Bone marrow aspirate smear. Brightfield, 40× oil-immersion objective. MGG-stained — 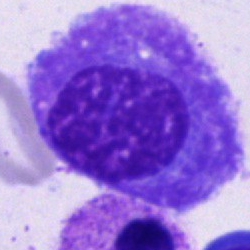
Cell type = plasmacyte.